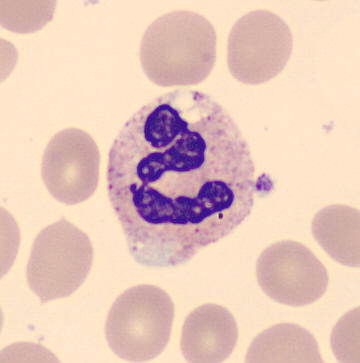 Showing a polymorphonuclear neutrophil. Acquisition: Peripheral blood film; CellaVision DM96.